Bone marrow aspirate smear
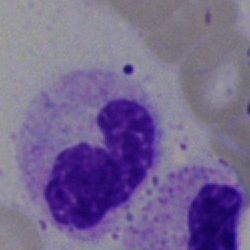 Impression — neutrophil (segmented).